Bone marrow smear · Pappenheim-stained · cropped around one cell
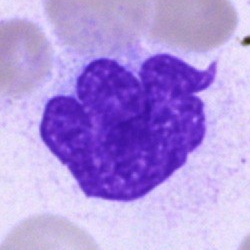Cell at the center identified as an artifact.